Bone marrow smear; brightfield microscopy, 40× oil immersion: 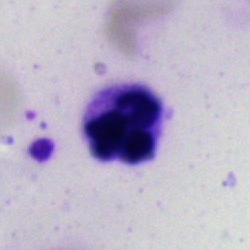

{"cell_type": "artifact"}